Field centered on one cell. 40× oil immersion. Bone marrow smear — 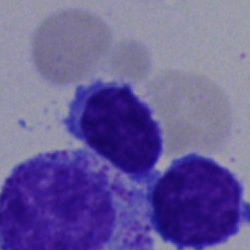

Q: What is shown here?
A: Lymphocyte.